250×250; bone marrow aspirate smear; cropped around one cell:
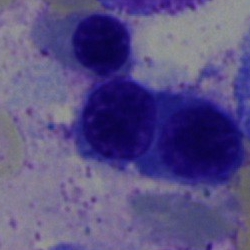
The cell type is erythroblast.